Bone marrow smear: 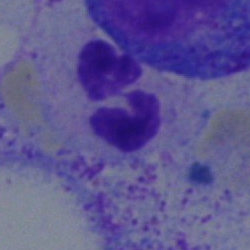A neutrophil (segmented).